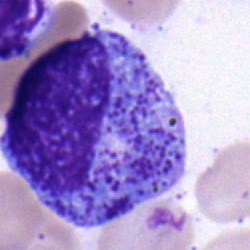 A myelocyte on a bone marrow smear.